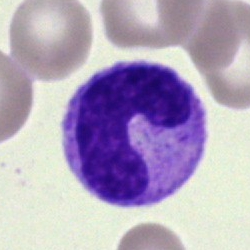

Bone marrow aspirate smear, cell at the center — stab cell.